Bone marrow aspirate smear:
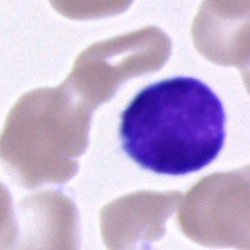 Cell: lymphocyte.